Bone marrow aspirate smear
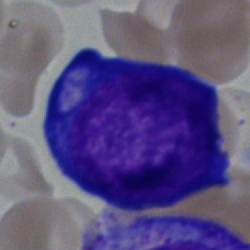 Specimen: bone marrow smear.
Cell: pronormoblast.
Lineage: erythroid.